Bone marrow aspirate smear. Cropped around one cell. May-Grünwald-Giemsa stain
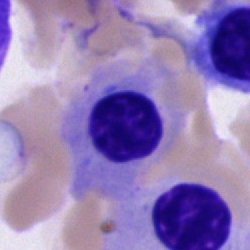 Cell at the center identified as an erythroblast.